Bone marrow aspirate smear; cropped around one cell — 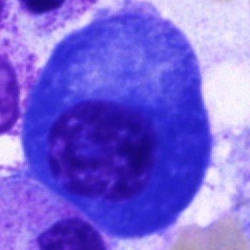
Q: What type of cell is this?
A: It is a plasma cell.